Bone marrow aspirate smear. Brightfield, 40× oil-immersion objective:
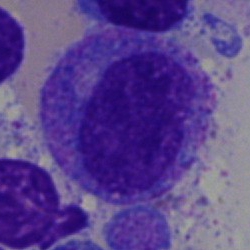

A promyelocyte.